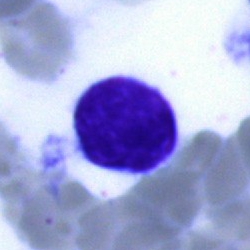A lymphocyte.